Bone marrow aspirate smear
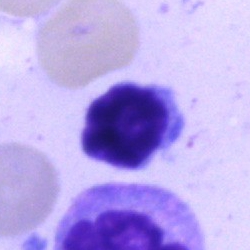
Lymphocyte.